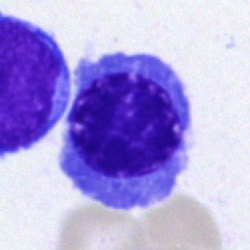The morphological class is nucleated red cell.